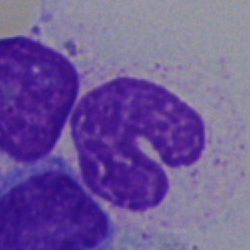

Q: What is shown here?
A: Artifact.